Bone marrow smear; 40× objective, oil immersion; cropped around one cell: 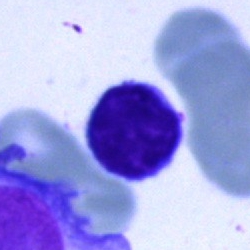 The classification is lymphocyte.